Bone marrow aspirate smear.
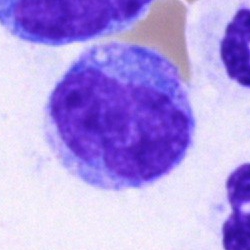Morphology — monocyte.